Brightfield microscopy, 40× oil immersion · bone marrow aspirate smear: 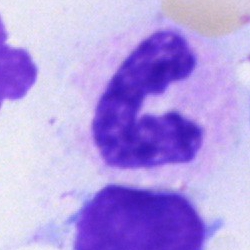Impression — stab cell.